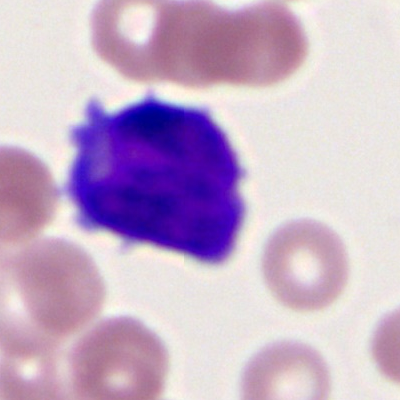

Morphology consistent with a myeloblast.